Bone marrow aspirate smear:
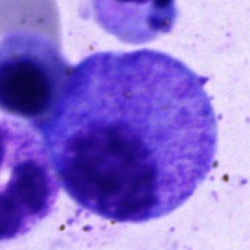

Cell at the center identified as a promyelocyte.